Bone marrow aspirate smear: 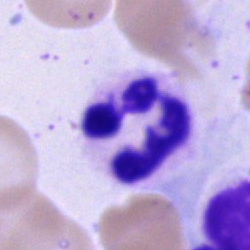
The cell shown is a polymorphonuclear neutrophil.